Bone marrow aspirate smear: 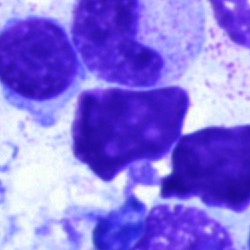This is an artifact.